Bone marrow smear.
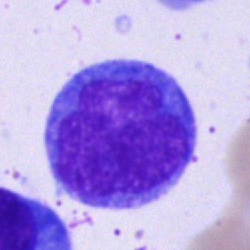Cell type — monocyte.